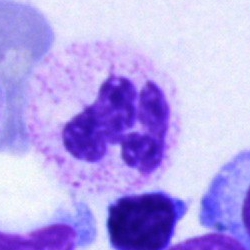Cell at the center identified as a segmented neutrophil.